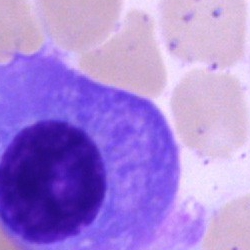This is a plasma cell.